250×250; bone marrow aspirate smear
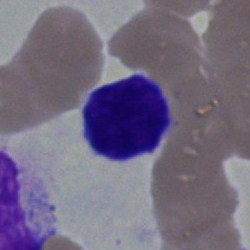
Q: Identify the cell.
A: A lymphocyte.